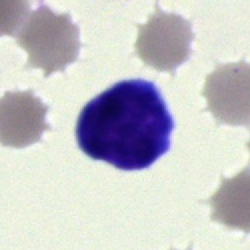A lymphocyte.